Bone marrow smear
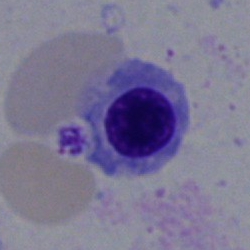

Specimen: bone marrow aspirate smear.
Morphological class: erythroblast.